MGG-stained; bone marrow aspirate smear; brightfield, 40× oil-immersion objective — 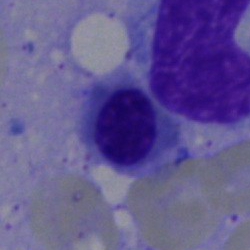
Cell at the center identified as a normoblast.